Bone marrow smear:
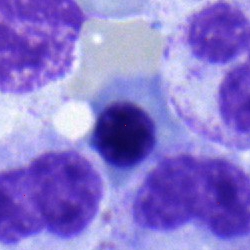

Impression → nucleated red blood cell.